Bone marrow aspirate smear: 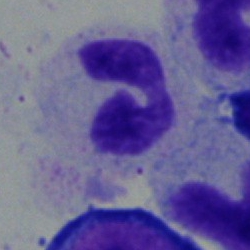 The cell shown is a band-form neutrophil.